MGG-stained; bone marrow aspirate smear
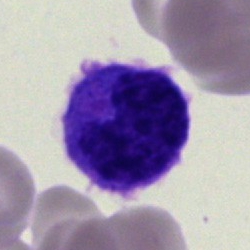 A monocyte.